250 by 250 pixels; bone marrow smear — 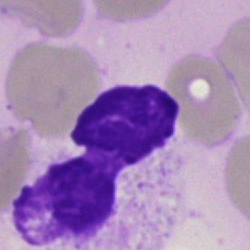

Specimen: bone marrow smear.
Morphological class: artefact.